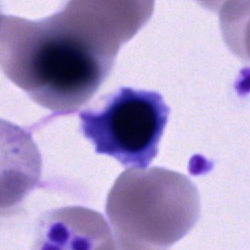

Cell type = unidentifiable cell.